Bone marrow aspirate smear — 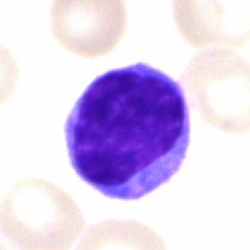The cell is lymphocyte.